Bone marrow aspirate smear
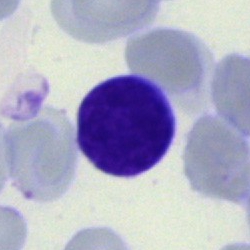
Lymphocyte.